Bone marrow aspirate smear — 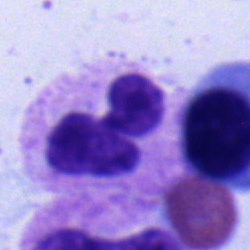
Cell at the center identified as a neutrophil (segmented).